May-Grünwald-Giemsa/Pappenheim stain · bone marrow smear — 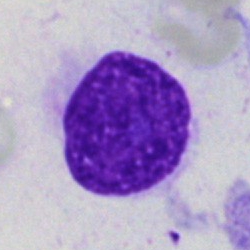

The cell shown is an artefact.